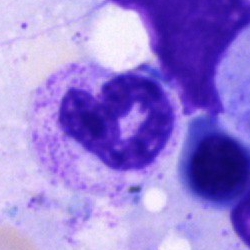The classification is neutrophil (segmented).